Bone marrow smear; image size 250×250 — 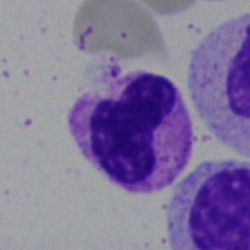
Morphology — segmented neutrophil.